250×250 px · bone marrow smear · cell of interest centered in the field: 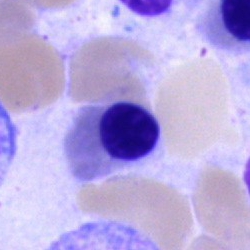

Specimen: bone marrow smear.
Morphological class: nucleated red cell.
Lineage: erythroid.